Automated cell imaging (CellaVision DM96) · peripheral blood film: 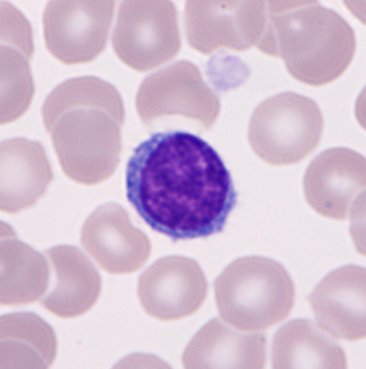
Showing a lymphocyte.